Bone marrow aspirate smear · cropped around one cell.
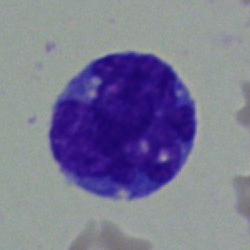

Morphology consistent with a blast cell.